Peripheral blood film
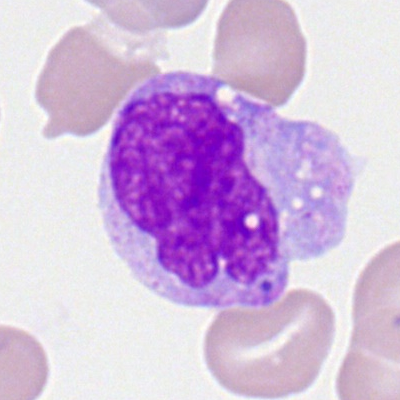 Cell type = monocyte.